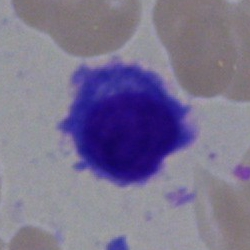

Q: Which cell type is shown here?
A: This is a plasmacyte.